Bone marrow aspirate smear: 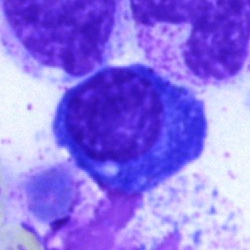{"cell_type": "plasma cell"}